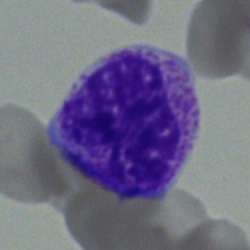 This is a stab cell.